Bone marrow smear:
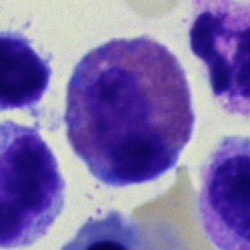
Eosinophilic granulocyte.